Bone marrow aspirate smear — 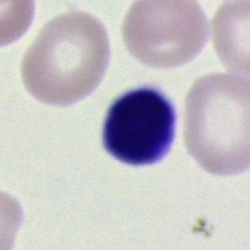

Cell: lymphocyte.